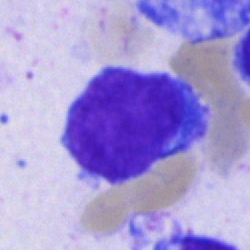 A blast cell.